Bone marrow aspirate smear.
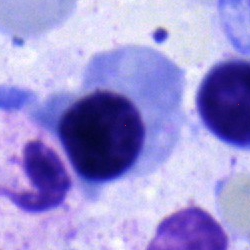Specimen: bone marrow aspirate smear.
Classification: normoblast.